Bone marrow aspirate smear:
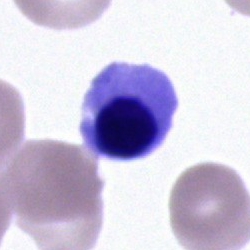Q: Identify the cell.
A: A nucleated red cell.